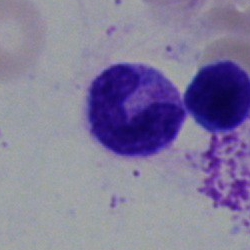 Impression → stab cell.